Peripheral blood smear · 100× oil immersion, 14.14 px/µm:
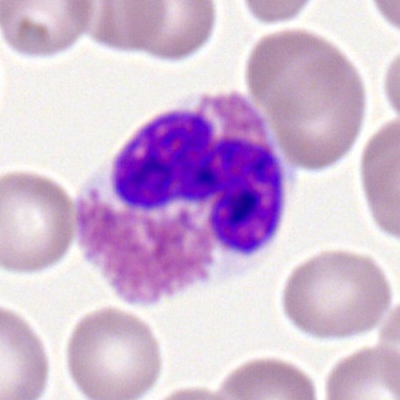

Cell type — eosinophil.